250×250 · bone marrow smear: 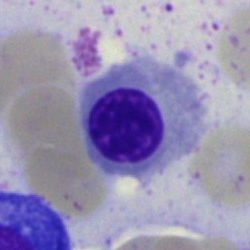 Cell type = nucleated red cell.